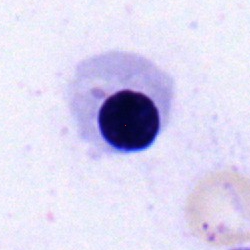
This is an erythroblast.